MGG-stained. Cell of interest centered in the field. Bone marrow aspirate smear
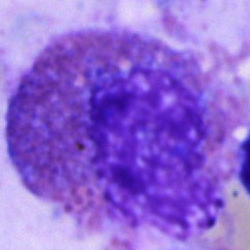Specimen: bone marrow smear.
Classification: eosinophilic granulocyte.